Bone marrow smear: 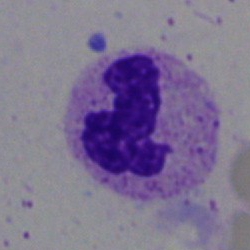
{"cell_type": "polymorphonuclear neutrophil", "lineage": "myeloid"}